Bone marrow smear.
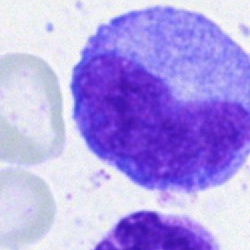 The cell shown is a metamyelocyte.